Bone marrow smear: 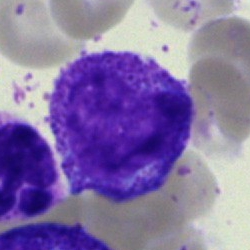Specimen: bone marrow aspirate smear.
Cell: myelocyte.
Lineage: myeloid.